Bone marrow aspirate smear — 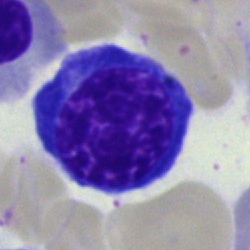Specimen: bone marrow aspirate smear.
Cell: erythroblast.
Lineage: erythroid.